Bone marrow smear.
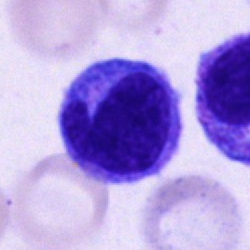 Classification: monocyte.